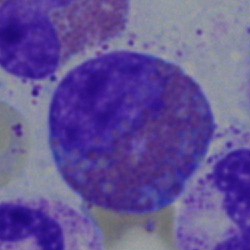
An eosinophil.